Peripheral blood film.
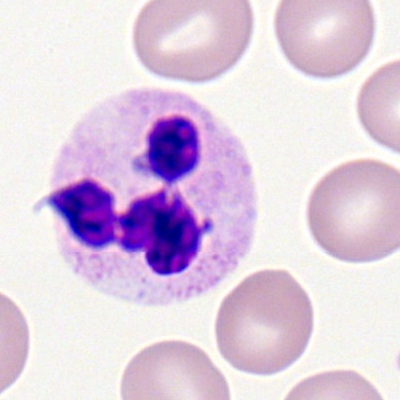 This is a segmented neutrophil.